Bone marrow aspirate smear — 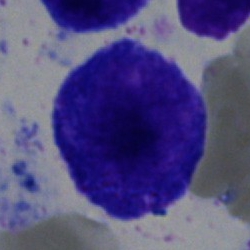
The classification is promyelocyte.